250×250; 40× objective, oil immersion; bone marrow aspirate smear.
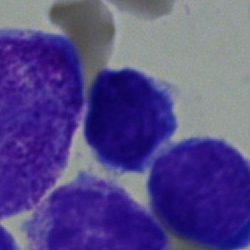Morphological class — lymphocyte.